Bone marrow smear.
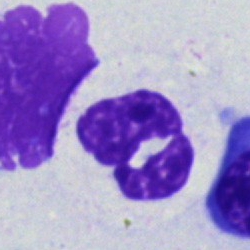
Specimen: bone marrow smear.
Cell: segmented neutrophil.